MGG-stained. Brightfield, 40× oil-immersion objective. Bone marrow smear
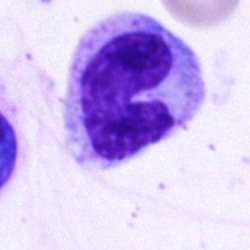
Morphology → neutrophil (band).